Bone marrow smear; image size 250×250; May-Grünwald-Giemsa stain
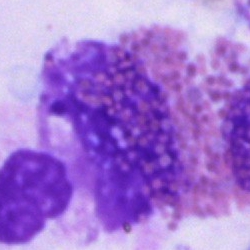 Cell — eosinophilic granulocyte.